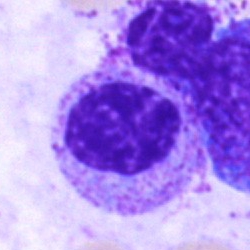
Classification: myelocyte.